Pappenheim-stained · bone marrow aspirate smear
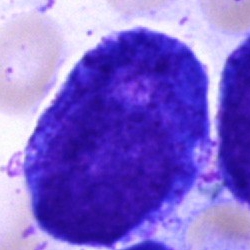
Cell at the center identified as a progranulocyte.